Peripheral blood smear.
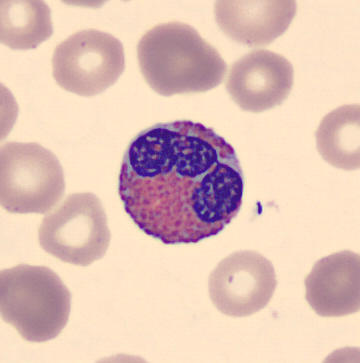
Cell type — eosinophil.